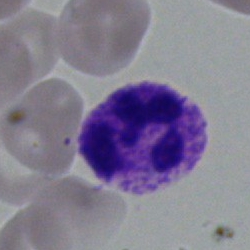

This is a polymorphonuclear neutrophil.